250 by 250 pixels · bone marrow aspirate smear
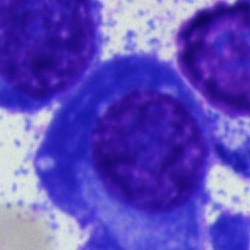The morphological class is plasmacyte.